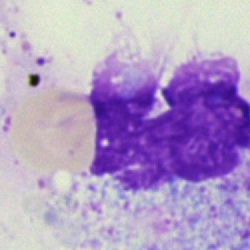
Single-cell crop from a bone marrow smear: artifact.